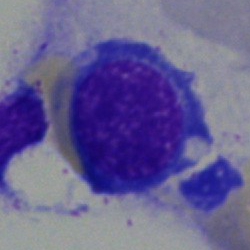Q: What is the morphological classification of this cell?
A: Nucleated red blood cell.